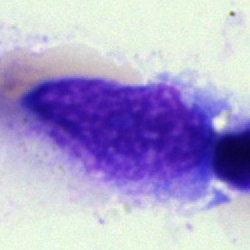The cell type is artefact.